Brightfield, 40× oil-immersion objective; bone marrow smear:
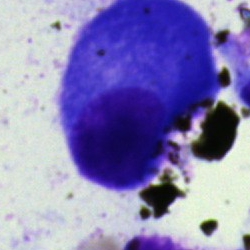 Q: Identify the cell.
A: It is a plasmacyte.